Cropped around one cell. Peripheral blood film:
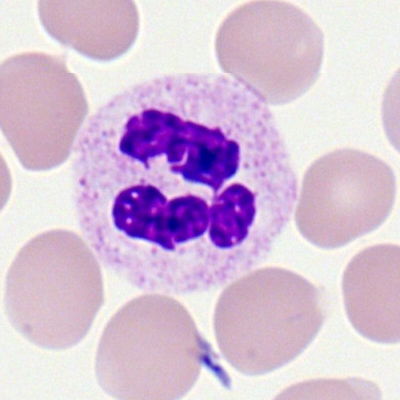
Q: Identify the cell.
A: A segmented neutrophil.